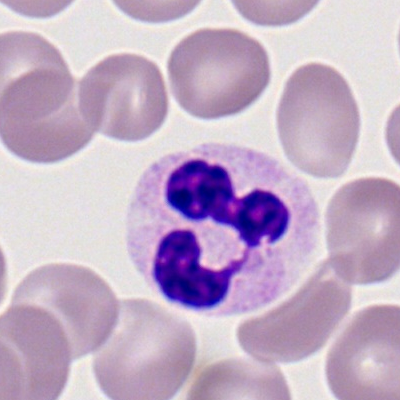

Q: What type of cell is this?
A: Segmented neutrophil.